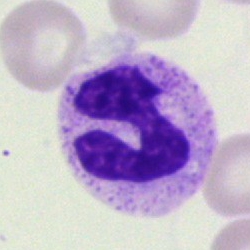
Bone marrow aspirate smear, cell at the center — segmented neutrophil.